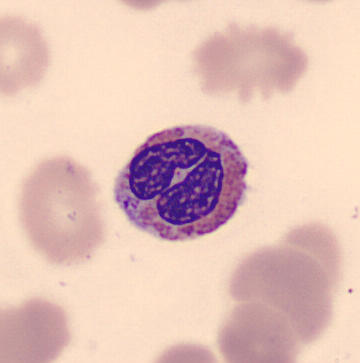 Acquisition: Peripheral blood film. MGG stain. Eosinophil.